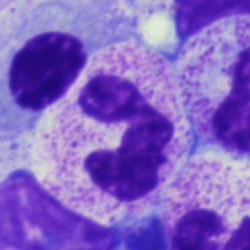

Q: What is the morphological classification of this cell?
A: A polymorphonuclear neutrophil.